Bone marrow aspirate smear.
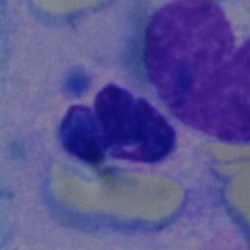

An artifact.